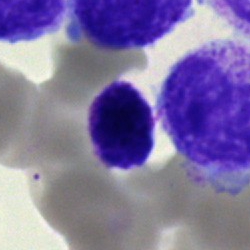

Classification = basophilic granulocyte.